Cell of interest centered in the field; bone marrow aspirate smear: 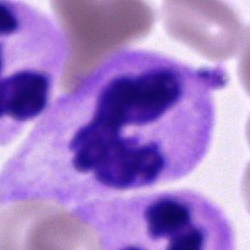 Specimen: bone marrow aspirate smear.
Cell type: polymorphonuclear neutrophil.
Lineage: myeloid.